Bone marrow smear. Brightfield microscopy, 40× oil immersion: 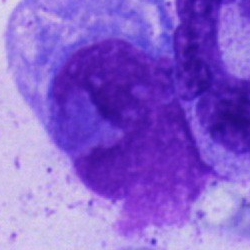

{"cell_type": "artefact"}